250×250 px; bone marrow aspirate smear; 40× oil immersion: 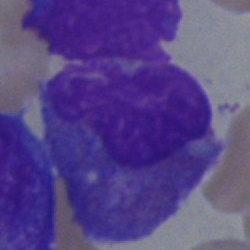 Q: What is shown here?
A: Eosinophilic granulocyte.